Bone marrow aspirate smear; cropped around one cell; 250×250: 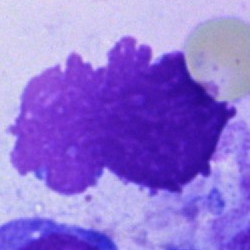
Artefact.